Bone marrow aspirate smear — 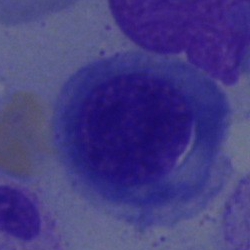

Q: What type of cell is this?
A: Erythroblast.